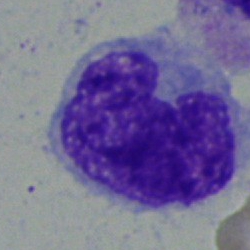 Q: What cell is this?
A: A monocyte.